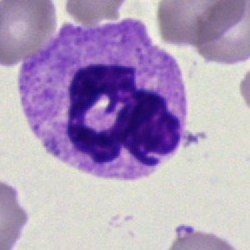
A neutrophil (segmented) on a bone marrow smear.